Brightfield, 40× oil-immersion objective. Bone marrow aspirate smear.
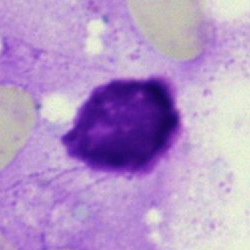 Showing an artefact.